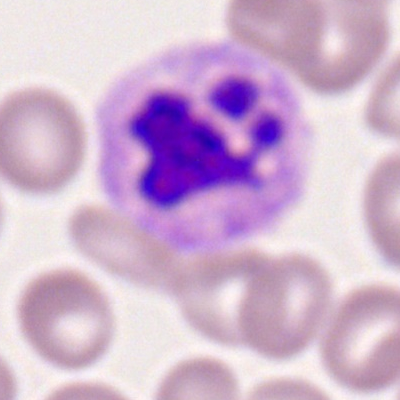

Neutrophil (segmented).